360 by 363 pixels. Peripheral blood smear.
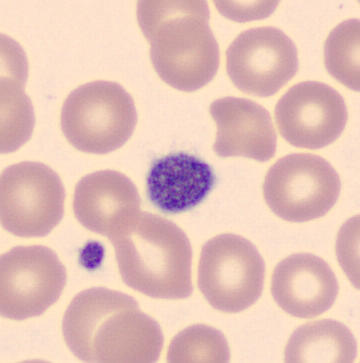Classification: platelet (thrombocyte).